Bone marrow smear:
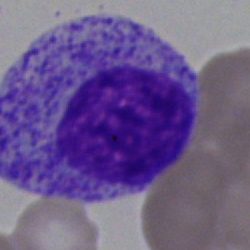

Specimen: bone marrow smear.
Cell type: promyelocyte.